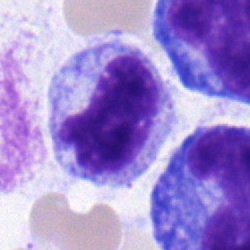 Bone marrow aspirate smear, cell at the center — monocyte.